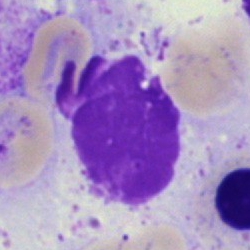
Impression — artifact.